40× objective, oil immersion · 250 by 250 pixels · bone marrow aspirate smear.
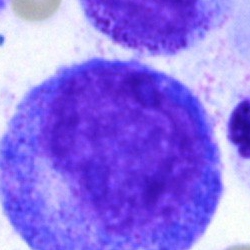
This is a progranulocyte.